Bone marrow smear:
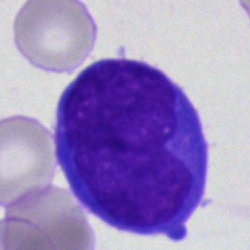Q: What type of cell is this?
A: It is a blast.